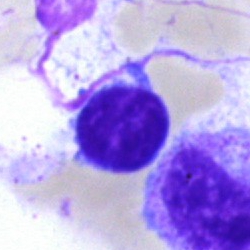 Showing a lymphocyte.